Bone marrow aspirate smear; single-cell crop; brightfield microscopy, 40× oil immersion:
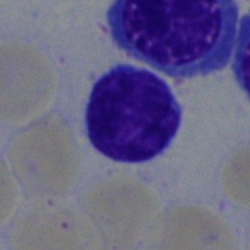 Segmented neutrophil.